Bone marrow smear:
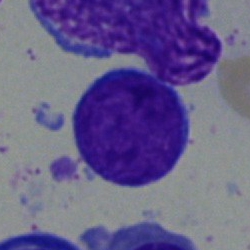

Showing a band-form neutrophil.